Brightfield, 100× oil-immersion objective · peripheral blood smear · Romanowsky-stained — 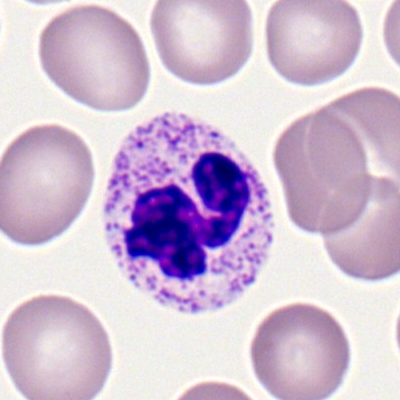
Specimen: peripheral blood smear.
Morphological class: neutrophil (segmented).
Lineage: myeloid.